Pappenheim-stained · bone marrow smear:
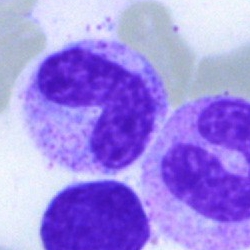
Cell at the center identified as a band neutrophil.